Bone marrow aspirate smear:
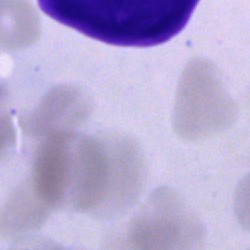
Specimen: bone marrow smear.
Cell type: unidentifiable cell.